Bone marrow aspirate smear: 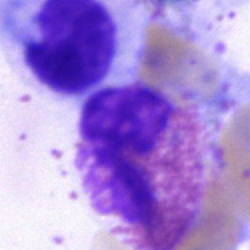Specimen: bone marrow aspirate smear.
Cell: eosinophil.